40× oil immersion · bone marrow aspirate smear · 250×250 px: 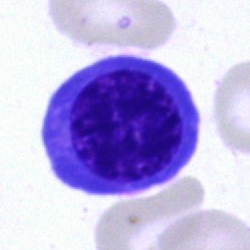

Specimen: bone marrow smear.
Morphological class: nucleated red blood cell.
Lineage: erythroid.